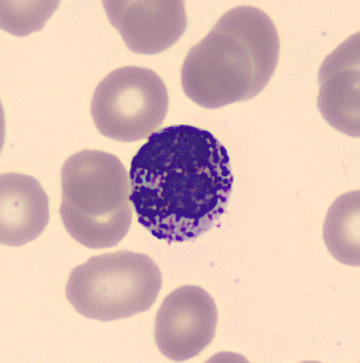Single-cell crop from a peripheral blood smear: basophilic granulocyte.